Bone marrow aspirate smear. Pappenheim-stained
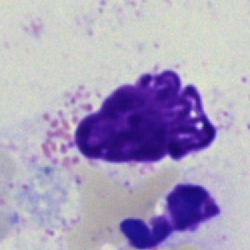
{"cell_type": "artifact"}